Bone marrow aspirate smear:
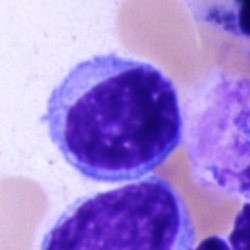Cell type — lymphocyte.